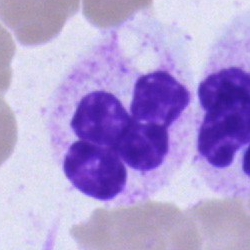Cell = polymorphonuclear neutrophil.